250 by 250 pixels; bone marrow aspirate smear: 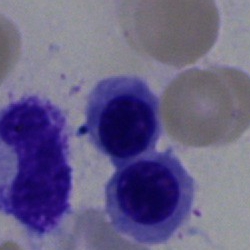
Cell at the center identified as an erythroblast.